Bone marrow smear — 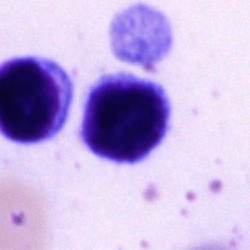 This is a lymphocyte.